Bone marrow smear
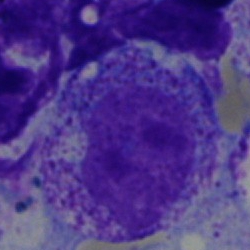Q: What type of cell is this?
A: This is a myelocyte.